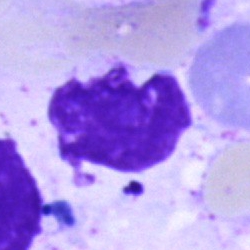Morphology → artefact.